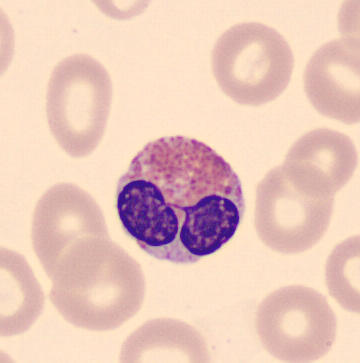
Impression — eosinophil.
Peripheral blood film.